Brightfield microscopy, 40× oil immersion; bone marrow smear: 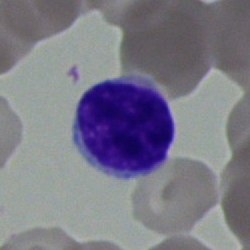 The cell shown is a lymphocyte.